250×250 px · field centered on one cell · bone marrow smear.
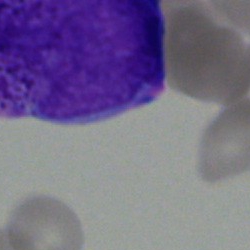Showing a blast.